Pappenheim-stained · 40× objective, oil immersion · bone marrow smear: 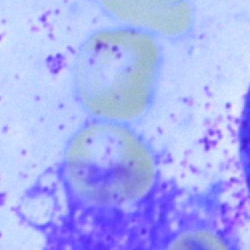Showing an artefact.